Cropped around one cell; bone marrow smear — 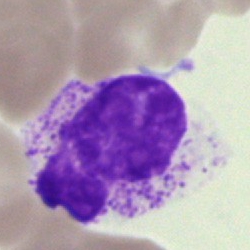 Q: Identify the cell.
A: Segmented neutrophil.